Bone marrow smear:
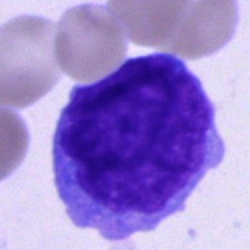 This is a blast cell.